Bone marrow smear · Pappenheim-stained: 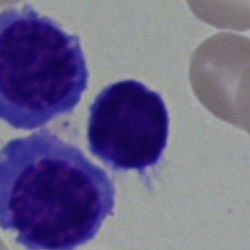 {"cell_type": "lymphocyte"}